Bone marrow smear — 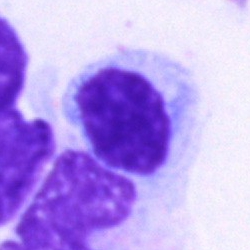 Specimen: bone marrow smear.
Morphological class: lymphocyte.
Lineage: lymphoid.